Single-cell crop · bone marrow aspirate smear · May-Grünwald-Giemsa stain:
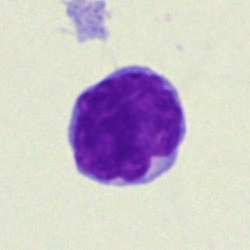{"cell_type": "lymphocyte", "lineage": "lymphoid"}